Bone marrow smear
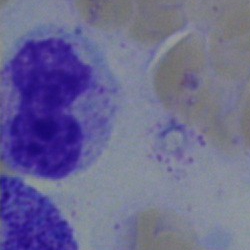
Showing a neutrophil (band).